Bone marrow aspirate smear · cell of interest centered in the field · image size 250×250 — 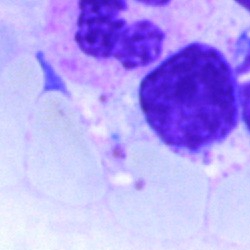Classification: lymphocyte.